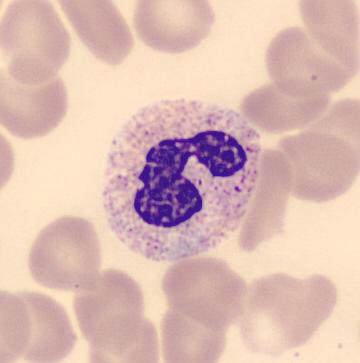Specimen: peripheral blood smear.
Cell: band-form neutrophil.
Lineage: myeloid.